Peripheral blood smear
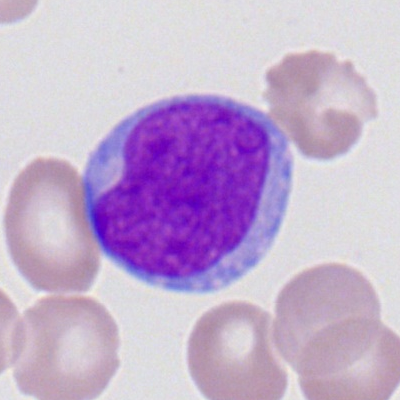

Classification: myeloid blast.